Bone marrow aspirate smear · 250×250 — 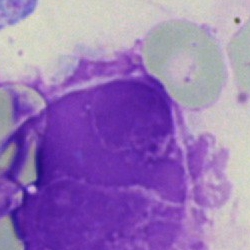

Artifact.